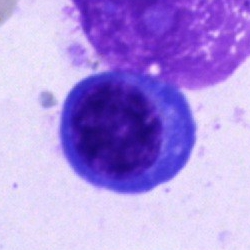

Q: What is the morphological classification of this cell?
A: Nucleated red blood cell.